Bone marrow smear; 250×250; 40× oil immersion
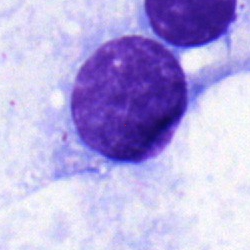{"cell_type": "lymphocyte"}